Pappenheim-stained · bone marrow aspirate smear — 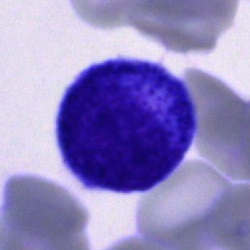

The cell shown is a progranulocyte.